Peripheral blood film.
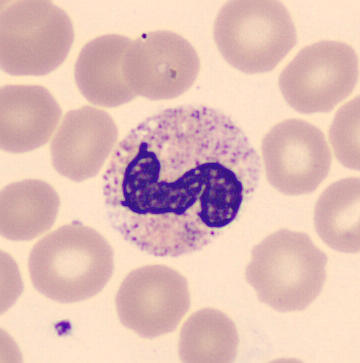

Q: Identify the cell.
A: It is a segmented neutrophil.